Bone marrow aspirate smear:
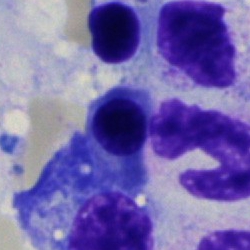The cell is normoblast.